May-Grünwald-Giemsa stain · bone marrow aspirate smear:
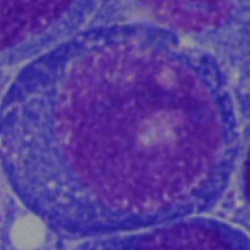
Morphological class = blast.